Bone marrow aspirate smear. MGG-stained. Cropped around one cell — 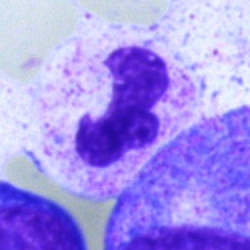
Q: Identify the cell.
A: A neutrophil (segmented).